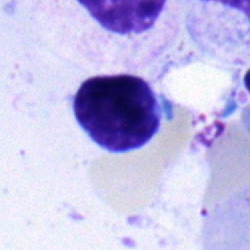 Specimen: bone marrow smear.
Cell: lymphocyte.
Lineage: lymphoid.